250×250 px; bone marrow smear — 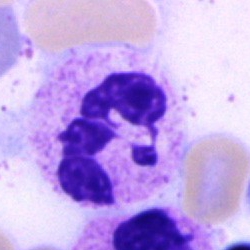Morphology consistent with a neutrophil (segmented).